Brightfield, 40× oil-immersion objective · bone marrow smear:
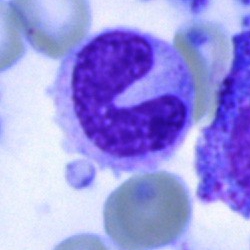Morphology → neutrophil (band).